40× objective, oil immersion; bone marrow aspirate smear.
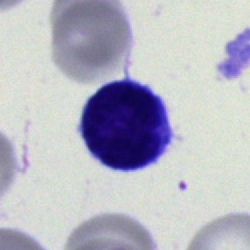

Morphological class: blast cell.